Bone marrow aspirate smear. Cropped around one cell. 250×250 px
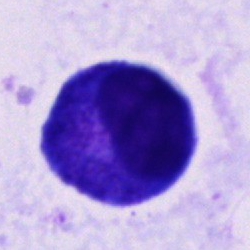
{"cell_type": "progranulocyte", "lineage": "myeloid"}